Bone marrow aspirate smear; 250×250; field centered on one cell:
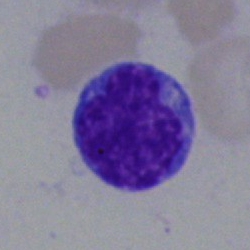Specimen: bone marrow aspirate smear.
Classification: blast.